Pappenheim-stained · bone marrow smear — 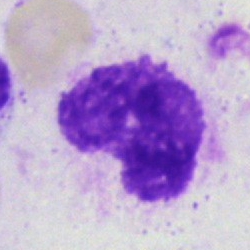

Cell at the center identified as an artefact.